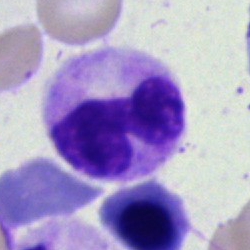Bone marrow smear showing a segmented neutrophil.